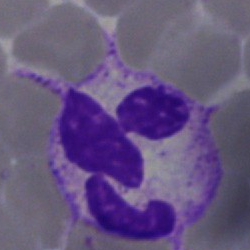
Morphology → neutrophil (segmented).